Bone marrow aspirate smear — 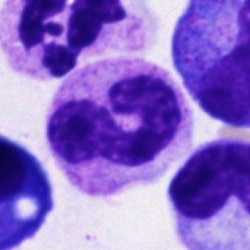
Specimen: bone marrow smear.
Morphological class: band neutrophil.
Lineage: myeloid.